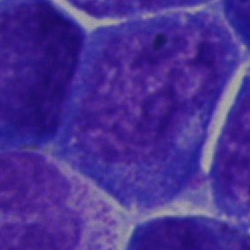
Morphological class — promyelocyte.